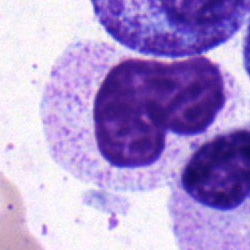
Specimen: bone marrow smear.
Classification: band-form neutrophil.
Lineage: myeloid.